Bone marrow aspirate smear · May-Grünwald-Giemsa stain — 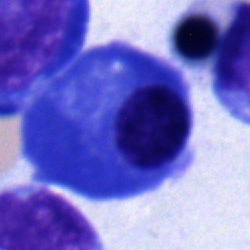 Showing a plasma cell.